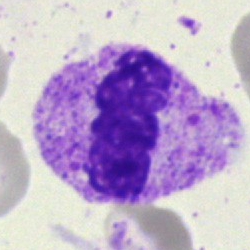 Bone marrow smear showing a band-form neutrophil.